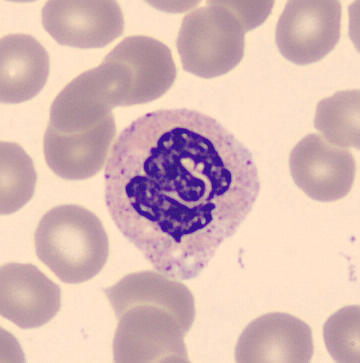 Classification = segmented neutrophil. Acquisition: Peripheral blood film.